Image size 250×250 · MGG-stained · bone marrow aspirate smear: 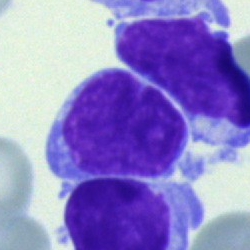
Morphology consistent with a lymphocyte.